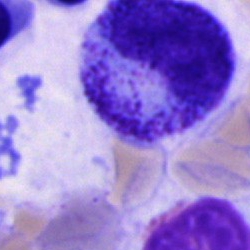
Showing a progranulocyte.